Bone marrow smear
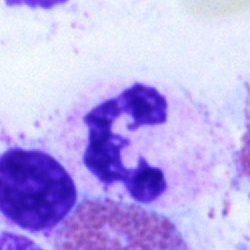 Cell type — polymorphonuclear neutrophil.